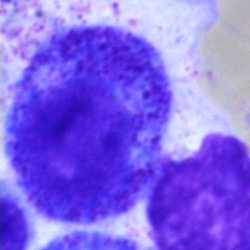
Cell at the center identified as a promyelocyte.